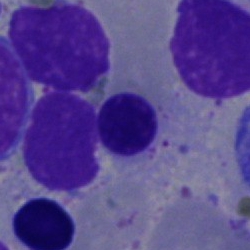

Cell = nucleated red blood cell.